Bone marrow aspirate smear: 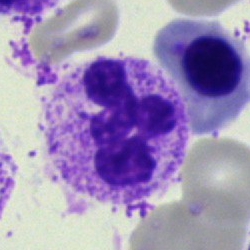
Cell type = segmented neutrophil.